100× objective, oil immersion; Romanowsky-stained; peripheral blood smear
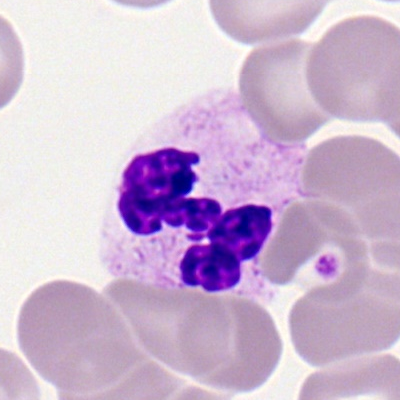

Morphological class — segmented neutrophil.